Bone marrow smear · field centered on one cell
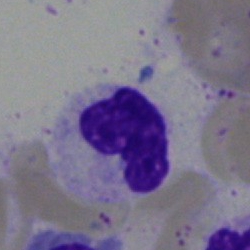 Impression — band neutrophil.